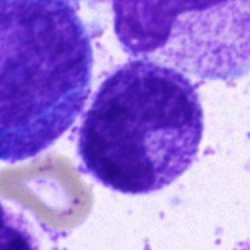
Specimen: bone marrow aspirate smear.
Cell: metamyelocyte.